Bone marrow aspirate smear: 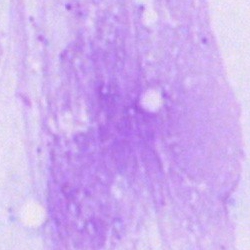 Q: What is shown here?
A: This is an artifact.